Bone marrow smear. Cropped around one cell.
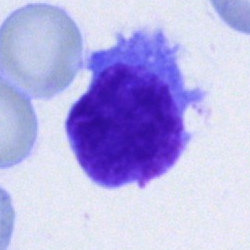

Classification = lymphocyte.